Peripheral blood smear
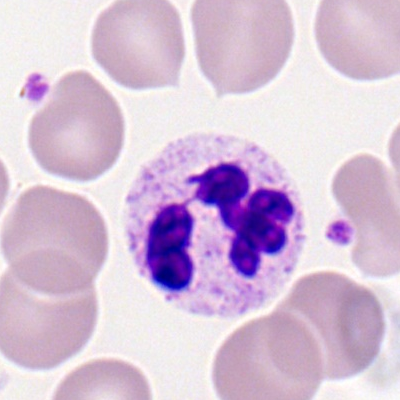Classification — polymorphonuclear neutrophil.